Bone marrow smear
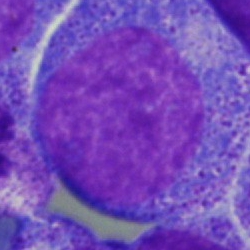This is a progranulocyte.